Bone marrow smear
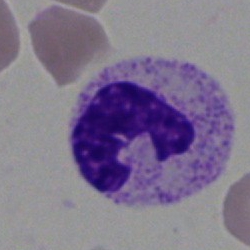

Impression → polymorphonuclear neutrophil.